Bone marrow smear. Brightfield microscopy, 40× oil immersion — 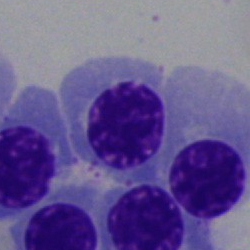Specimen: bone marrow smear.
Cell: erythroblast.
Lineage: erythroid.